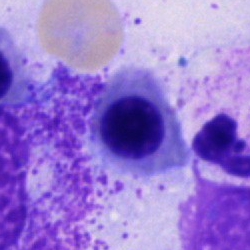

Q: What type of cell is this?
A: A normoblast.